Bone marrow smear; image size 250×250.
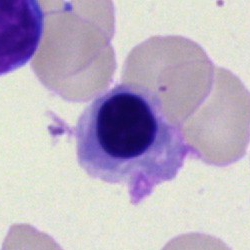Impression — normoblast.